Bone marrow smear:
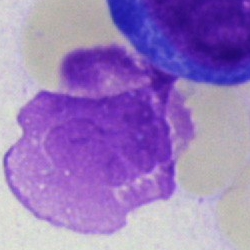 The cell shown is an artifact.